Bone marrow smear
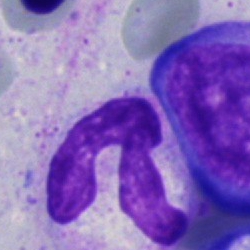Morphology consistent with a polymorphonuclear neutrophil.